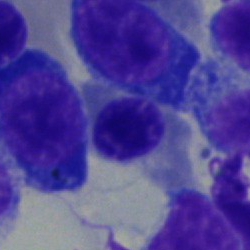

Specimen: bone marrow smear.
Cell: erythroblast.